Bone marrow smear — 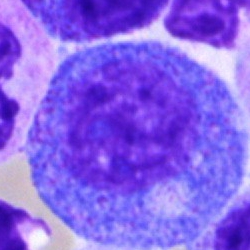

Morphology — progranulocyte.